Peripheral blood smear; image size 400×400
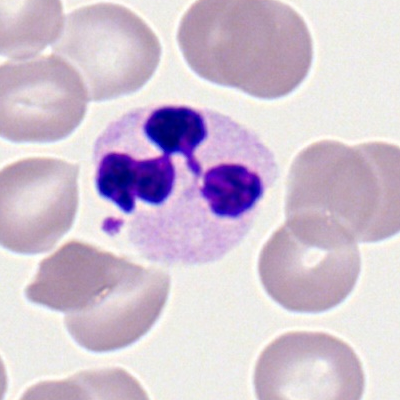A neutrophil (segmented).